40× oil immersion · bone marrow aspirate smear.
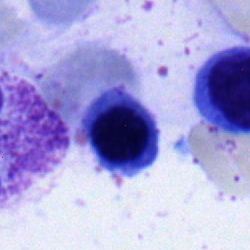

Cell type = erythroblast.